250×250 px; bone marrow smear.
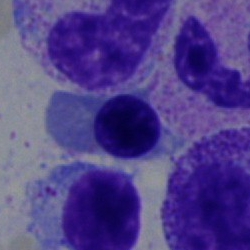 {"cell_type": "nucleated red cell", "lineage": "erythroid"}